Bone marrow smear; May-Grünwald-Giemsa stain: 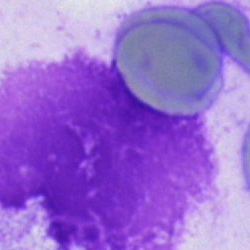

Cell = artefact.